Bone marrow smear; Pappenheim-stained; 250×250 px
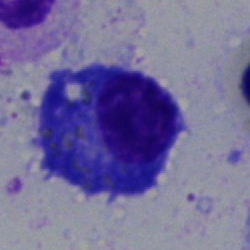Cell — plasmacyte.